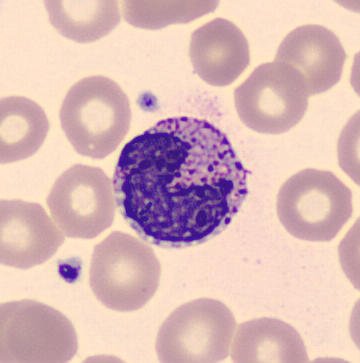 Specimen: peripheral blood film.
Cell: basophil.
Lineage: myeloid.